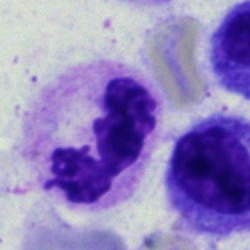Neutrophil (segmented).